Bone marrow smear. May-Grünwald-Giemsa stain. 40× oil immersion — 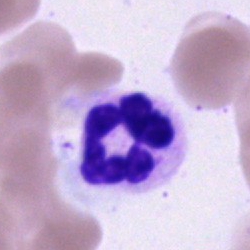 The classification is neutrophil (segmented).